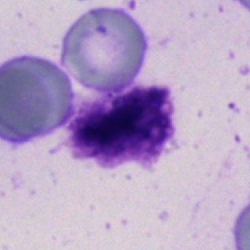 Cell — artefact.